Bone marrow smear · cell of interest centered in the field — 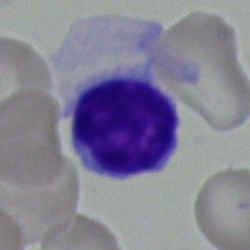
Morphology — lymphocyte.